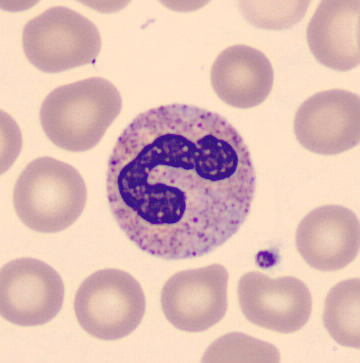 Cell of interest centered in the field · peripheral blood film.

Cell at the center identified as a band neutrophil.